Bone marrow aspirate smear; 250×250 px.
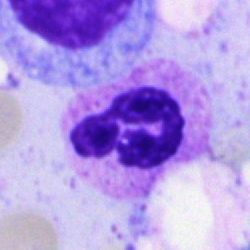Morphology consistent with a polymorphonuclear neutrophil.